40× objective, oil immersion. Bone marrow aspirate smear: 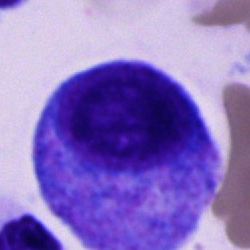

Q: What cell is this?
A: This is a progranulocyte.